Peripheral blood smear:
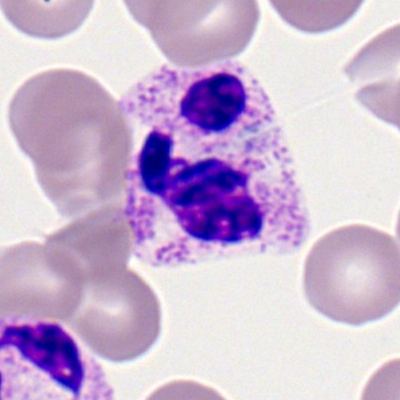
Showing a segmented neutrophil.